Bone marrow smear; 250×250.
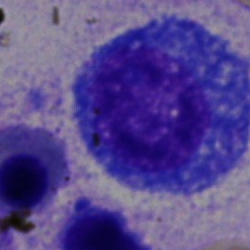
Cell at the center identified as a progranulocyte.